Bone marrow aspirate smear. May-Grünwald-Giemsa/Pappenheim stain. Field centered on one cell: 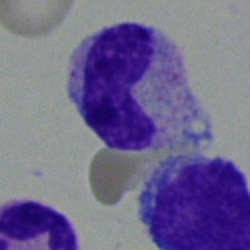

The cell is band neutrophil.